Bone marrow smear
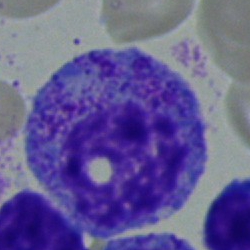

This is a promyelocyte.